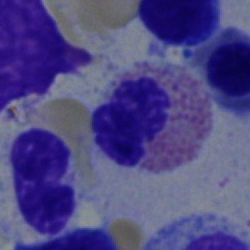

Classification — eosinophil.